Cell of interest centered in the field · bone marrow aspirate smear · MGG-stained: 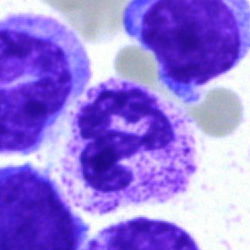
Impression → neutrophil (segmented).